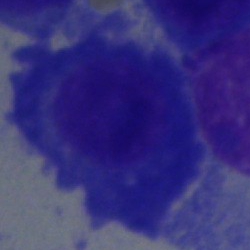 Q: What type of cell is this?
A: A plasma cell.